Bone marrow aspirate smear: 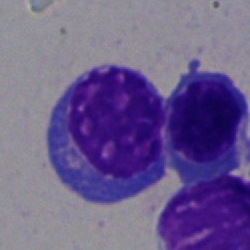A normoblast.